Bone marrow smear · 40× oil immersion — 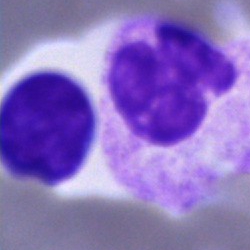 Neutrophil (segmented).